Bone marrow aspirate smear.
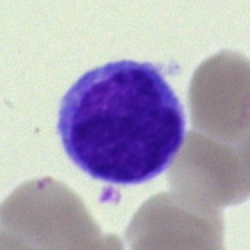

Monocyte.